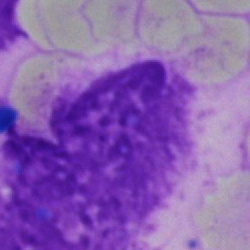Q: What is shown here?
A: It is an artifact.